Bone marrow smear: 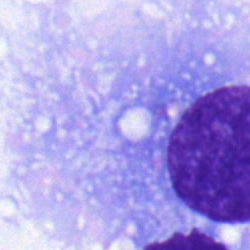Q: What cell is this?
A: It is a plasmacyte.